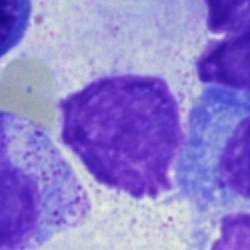
The classification is artefact.